Bone marrow smear
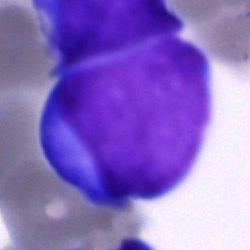 Specimen: bone marrow aspirate smear.
Cell type: blast.